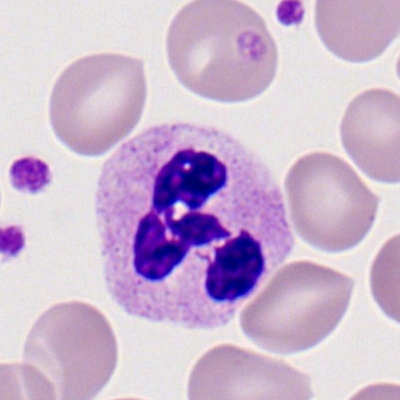The morphological class is segmented neutrophil.